Bone marrow aspirate smear.
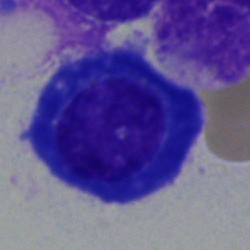The cell type is plasmacyte.